Bone marrow smear — 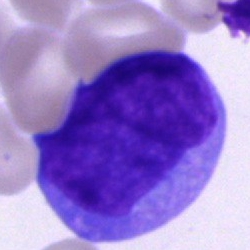
Q: What type of cell is this?
A: This is a blast cell.